Bone marrow aspirate smear · 250×250 px · cell of interest centered in the field — 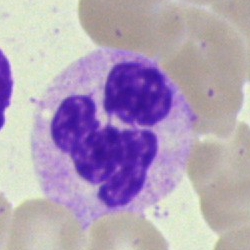
Specimen: bone marrow aspirate smear.
Cell type: segmented neutrophil.
Lineage: myeloid.